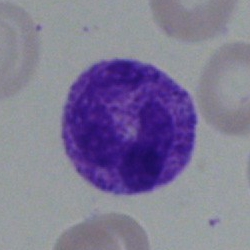
Q: Which cell type is shown here?
A: A polymorphonuclear neutrophil.